Bone marrow smear — 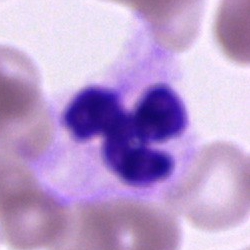 A polymorphonuclear neutrophil.